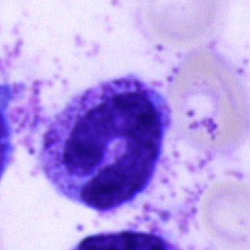
Q: What is shown here?
A: This is a stab cell.